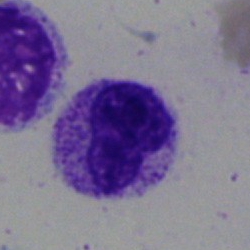
The cell shown is a metamyelocyte.